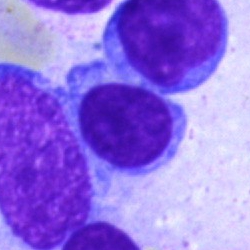

The cell shown is a lymphocyte.